250 by 250 pixels; brightfield microscopy, 40× oil immersion; bone marrow aspirate smear
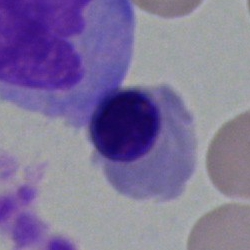
Cell: erythroblast.